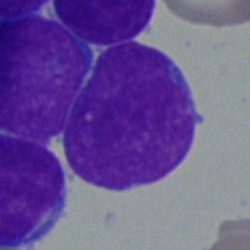Morphology consistent with a blast.